40× oil immersion. 250×250. Bone marrow aspirate smear:
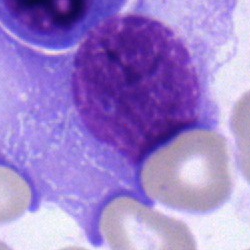 Morphology consistent with a plasma cell.